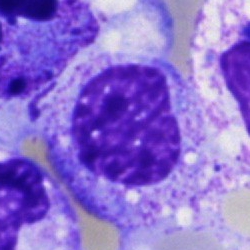Impression — myelocyte.